Bone marrow aspirate smear. 250 by 250 pixels. MGG-stained
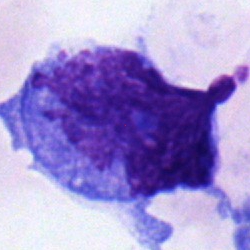 Morphological class — monocyte.